Bone marrow smear: 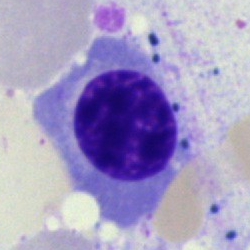Specimen: bone marrow smear.
Morphological class: normoblast.